Bone marrow aspirate smear
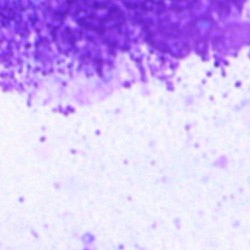

Cell at the center identified as an artefact.